Peripheral blood film: 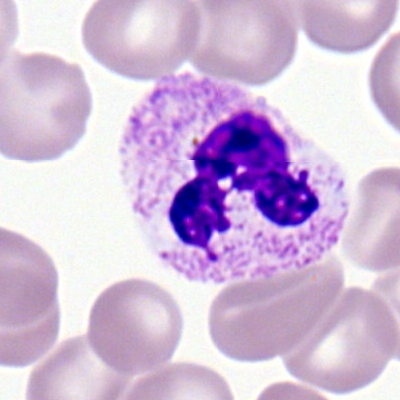 A neutrophil (segmented).